Bone marrow smear:
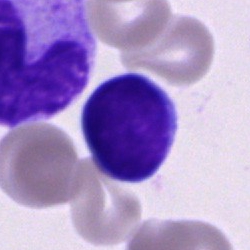

Q: What is the morphological classification of this cell?
A: Lymphocyte.